Bone marrow aspirate smear: 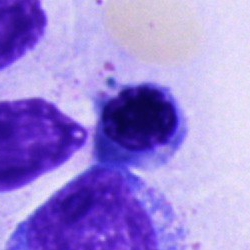
This is a nucleated red blood cell.